Bone marrow smear
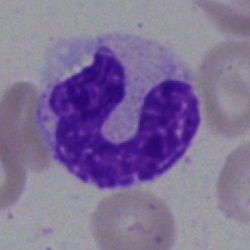 Specimen: bone marrow aspirate smear.
Classification: neutrophil (band).
Lineage: myeloid.